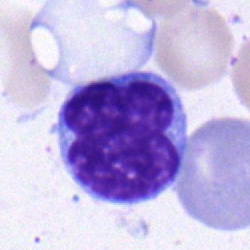 Classification: lymphocyte.